Brightfield microscopy, 40× oil immersion. Bone marrow aspirate smear. Field centered on one cell
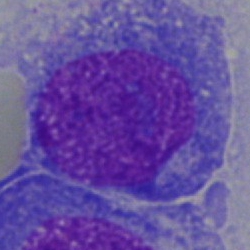 Specimen: bone marrow aspirate smear.
Cell: blast.